Peripheral blood smear:
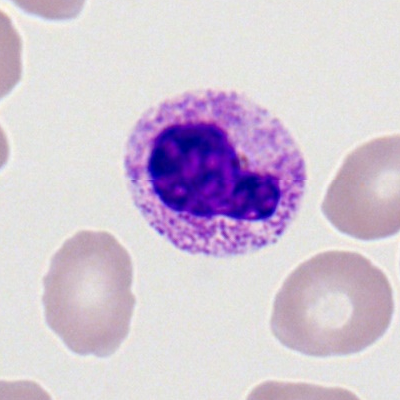Morphology → neutrophil (segmented).